Bone marrow aspirate smear: 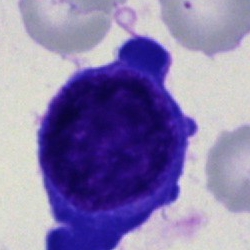
Morphology consistent with an erythroblast.